250×250; bone marrow smear: 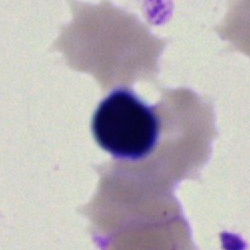
Q: What is shown here?
A: An artifact.